Bone marrow smear.
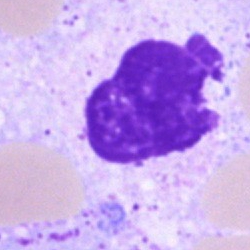Classification: artefact.